40× oil immersion; bone marrow smear.
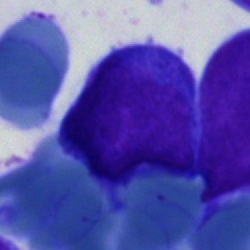

The morphological class is blast cell.